Bone marrow smear; 40× objective, oil immersion: 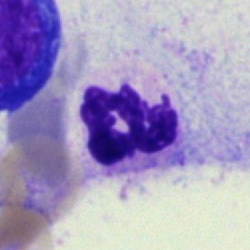

Segmented neutrophil.